Bone marrow smear:
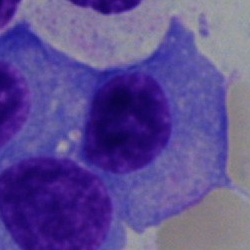 This is a plasmacyte.